Bone marrow aspirate smear: 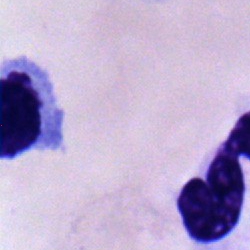

Morphology consistent with an erythroblast.